Bone marrow smear:
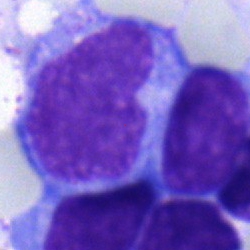Specimen: bone marrow aspirate smear.
Morphological class: blast.